Bone marrow aspirate smear:
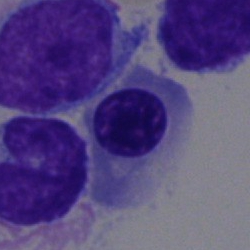 This is a nucleated red blood cell.